250×250 · bone marrow aspirate smear.
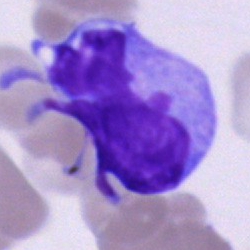

Showing an unidentifiable cell.